Brightfield microscopy, 40× oil immersion; bone marrow aspirate smear:
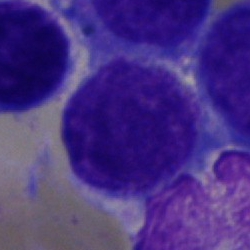Morphology — blast.